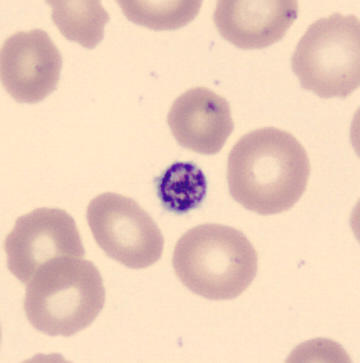Identified as a thrombocyte. Image: Peripheral blood film.